Peripheral blood film: 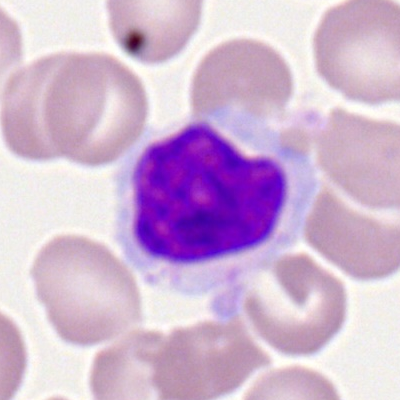Impression — typical lymphocyte.